Bone marrow aspirate smear; single-cell crop; May-Grünwald-Giemsa/Pappenheim stain:
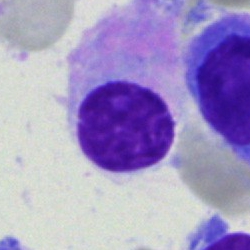 Morphology consistent with a plasmacyte.